250 by 250 pixels. Bone marrow smear. 40× oil immersion.
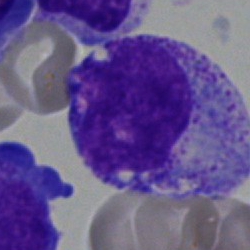Classification — myelocyte.